Field centered on one cell; bone marrow aspirate smear; 250 by 250 pixels
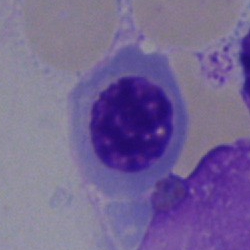 Classification = normoblast.